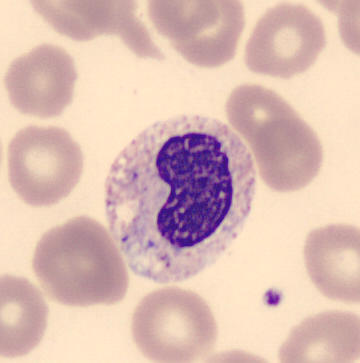Morphology — metamyelocyte.